Bone marrow aspirate smear: 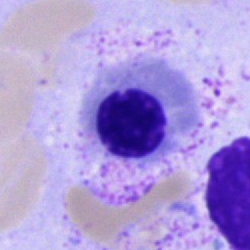 Specimen: bone marrow smear.
Cell: nucleated red blood cell.
Lineage: erythroid.